Bone marrow smear
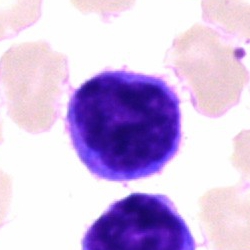Specimen: bone marrow aspirate smear.
Cell type: lymphocyte.
Lineage: lymphoid.